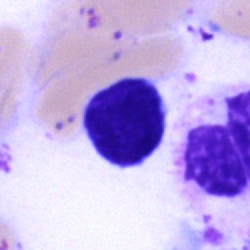 Lymphocyte.